Bone marrow smear. 250×250 px. Single-cell crop: 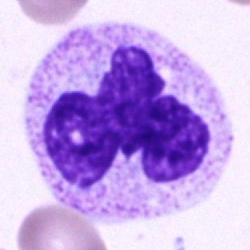

Impression → neutrophil (segmented).